Bone marrow smear.
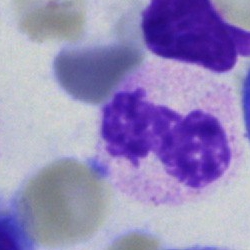
Morphology → neutrophil (segmented).